Bone marrow aspirate smear — 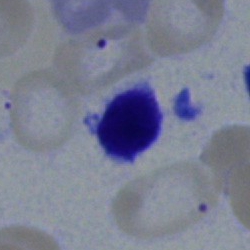
Specimen: bone marrow smear.
Classification: lymphocyte.